Cropped around one cell · bone marrow smear — 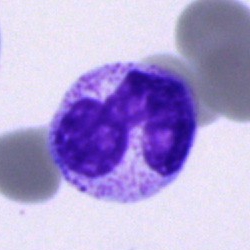

Specimen: bone marrow aspirate smear.
Classification: band-form neutrophil.